Bone marrow smear. MGG-stained. 250 by 250 pixels — 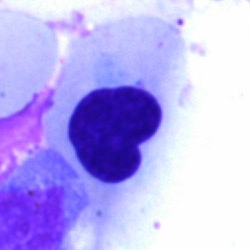

Q: What is shown here?
A: It is an artefact.